Cropped around one cell; bone marrow smear.
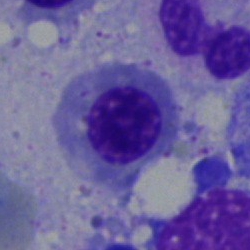
Showing an erythroblast.